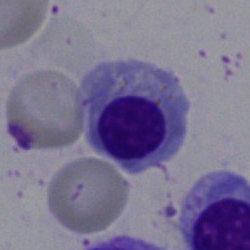Bone marrow aspirate smear, cell at the center — normoblast.